Bone marrow smear.
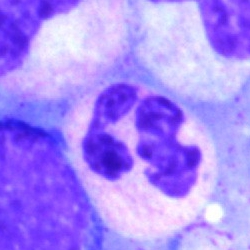

Classification = neutrophil (segmented).